Cell of interest centered in the field; bone marrow smear; brightfield, 40× oil-immersion objective.
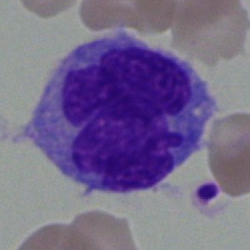
Monocyte.